Peripheral blood film
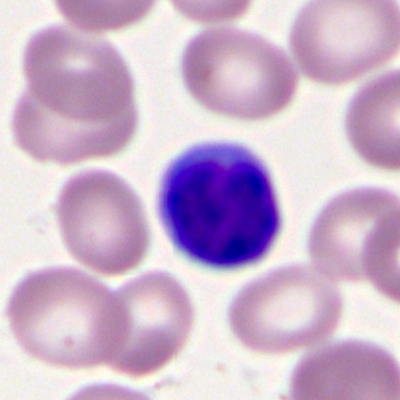
Lymphocyte.